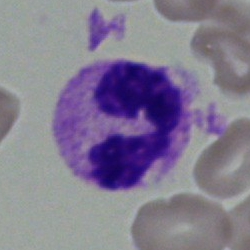Q: What cell is this?
A: Polymorphonuclear neutrophil.